Peripheral blood film · 100× objective, oil immersion — 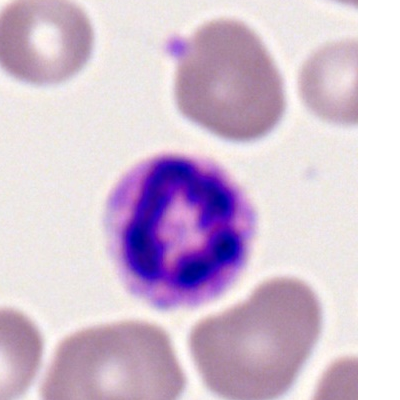
Morphology consistent with a segmented neutrophil.